Bone marrow aspirate smear:
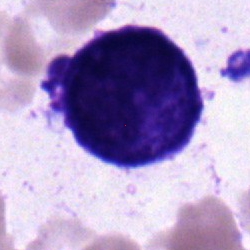

{"cell_type": "blast cell"}